Bone marrow smear — 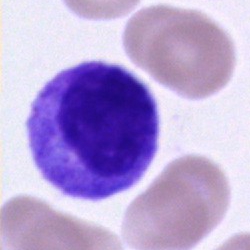 Classification: unidentifiable cell.